Bone marrow smear. Brightfield microscopy, 40× oil immersion — 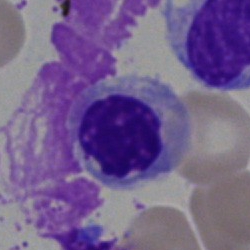Cell type: erythroblast.